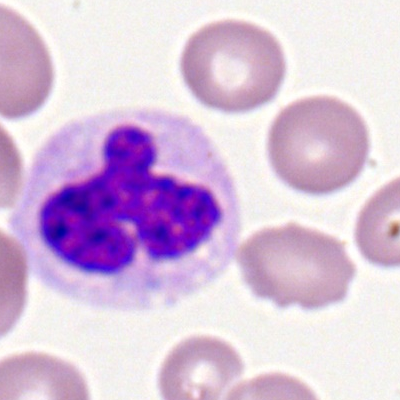 Morphology → neutrophil (segmented).